Bone marrow smear — 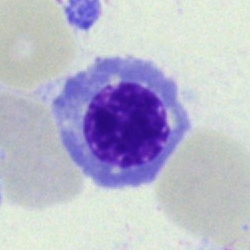 Cell at the center identified as a normoblast.